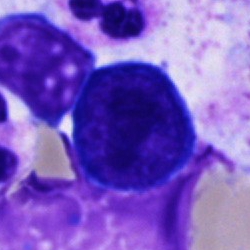
Bone marrow aspirate smear, cell at the center — pronormoblast.